250 by 250 pixels · May-Grünwald-Giemsa/Pappenheim stain · bone marrow aspirate smear:
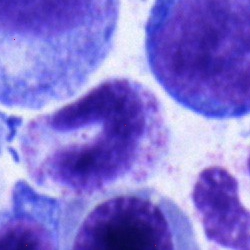Cell at the center identified as a neutrophil (segmented).